Bone marrow aspirate smear. May-Grünwald-Giemsa stain. Cell of interest centered in the field.
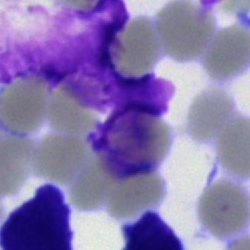 Q: What is shown here?
A: It is an artifact.